Cropped around one cell · 250×250 · bone marrow aspirate smear
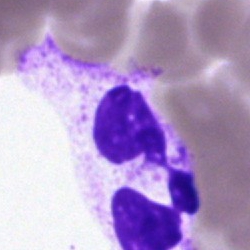
Morphology consistent with a polymorphonuclear neutrophil.